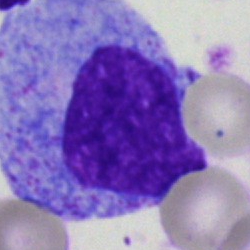
Specimen: bone marrow smear.
Cell type: progranulocyte.